Bone marrow aspirate smear.
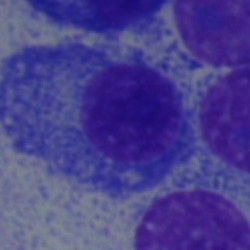Plasmacyte.